Field centered on one cell · peripheral blood smear · 400×400 px:
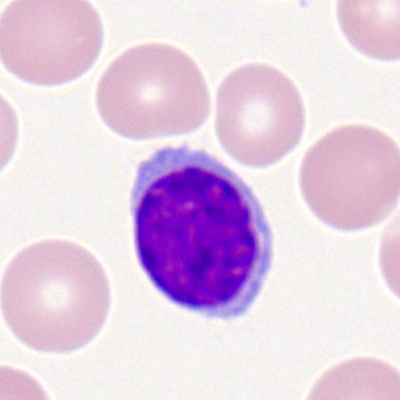

Impression — lymphocyte.